Bone marrow smear:
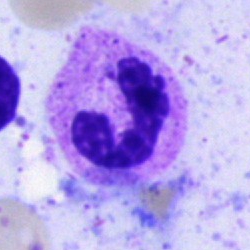 Q: What type of cell is this?
A: Polymorphonuclear neutrophil.